Bone marrow smear · brightfield microscopy, 40× oil immersion · Pappenheim-stained: 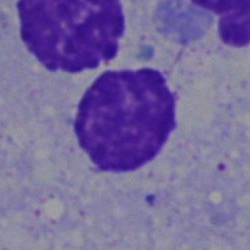

This is an artifact.